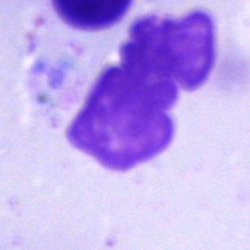Specimen: bone marrow smear.
Classification: artifact.